Bone marrow aspirate smear.
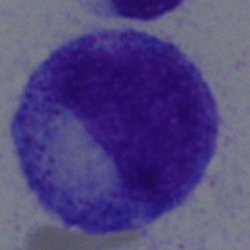

The cell shown is a promyelocyte.